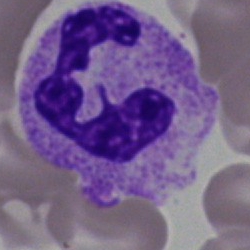
Showing a neutrophil (segmented).